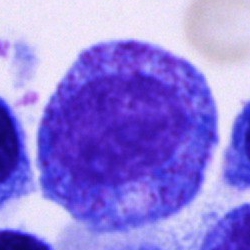
Specimen: bone marrow aspirate smear.
Classification: promyelocyte.
Lineage: myeloid.